Bone marrow smear — 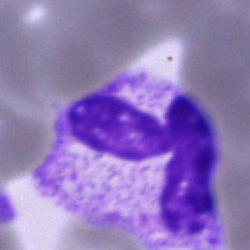Cell at the center identified as a polymorphonuclear neutrophil.